400×400 px · peripheral blood film — 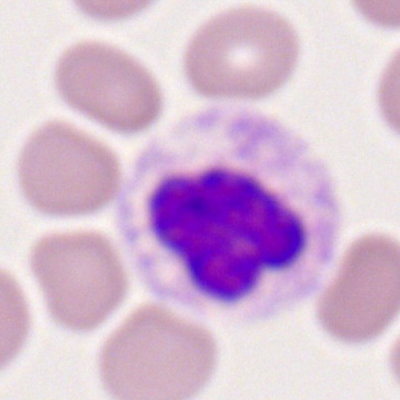
A segmented neutrophil.